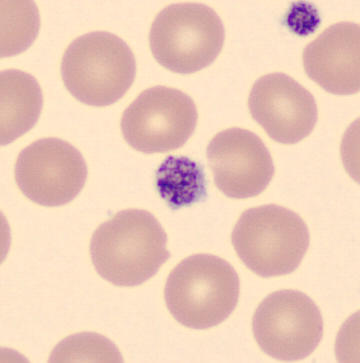Morphology — platelet (thrombocyte).